Bone marrow smear. 40× objective, oil immersion. Single-cell crop — 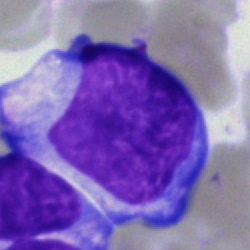 The cell is blast cell.